Bone marrow smear.
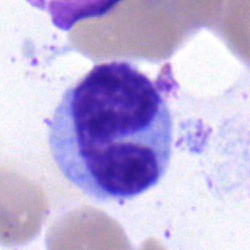 Specimen: bone marrow aspirate smear.
Morphological class: band-form neutrophil.
Lineage: myeloid.